Bone marrow smear; 250 by 250 pixels; single-cell crop:
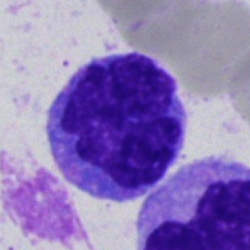Cell: monocyte.